Bone marrow smear:
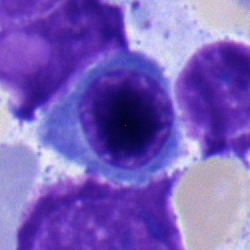

This is an erythroblast.